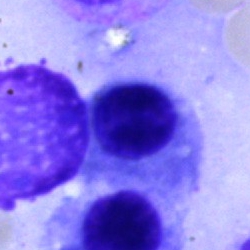Classification: normoblast.